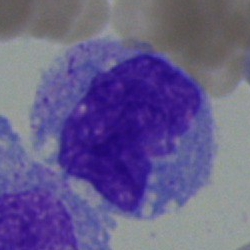
Q: What is the morphological classification of this cell?
A: A monocyte.